Bone marrow aspirate smear · 250 by 250 pixels · May-Grünwald-Giemsa stain — 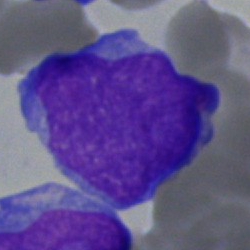
Q: What is shown here?
A: It is a blast cell.